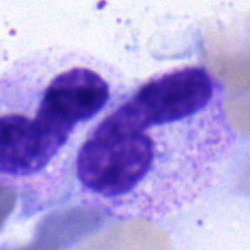 Morphology — band neutrophil.